Bone marrow smear.
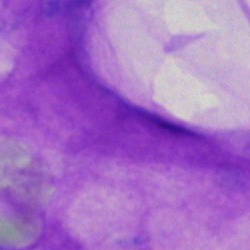Q: What is shown here?
A: Artifact.